Bone marrow smear; brightfield microscopy, 40× oil immersion:
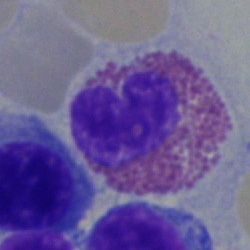
Q: What is the morphological classification of this cell?
A: This is an eosinophilic granulocyte.